Field centered on one cell. Bone marrow smear.
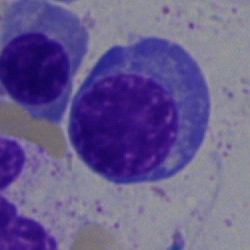
{"cell_type": "nucleated red cell", "lineage": "erythroid"}